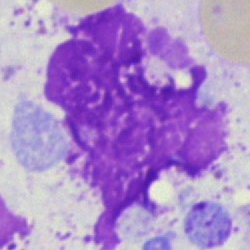Cell type: artifact.